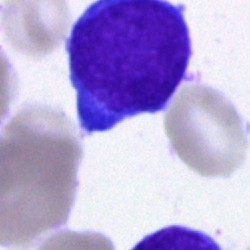Cell: blast.